Peripheral blood smear: 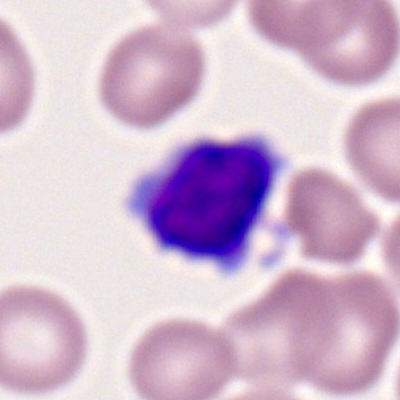Showing a typical lymphocyte.